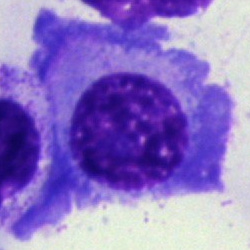

Cell at the center identified as a plasmacyte.